Bone marrow smear. Pappenheim-stained. 250×250
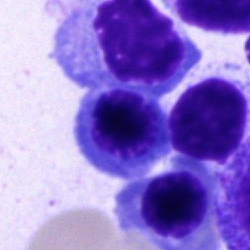Showing an erythroblast.